Bone marrow aspirate smear — 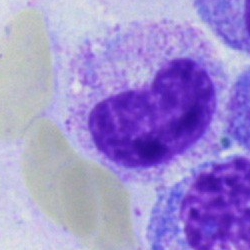

The cell shown is a metamyelocyte.